Bone marrow aspirate smear:
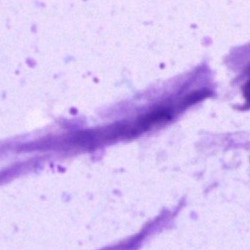An artifact.